Bone marrow aspirate smear.
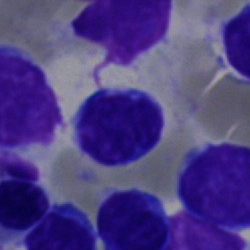 Q: What is the morphological classification of this cell?
A: Lymphocyte.